Single-cell crop; bone marrow aspirate smear: 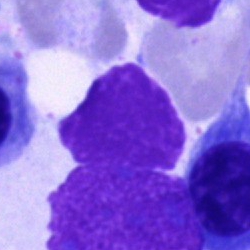 An artifact.